Bone marrow smear
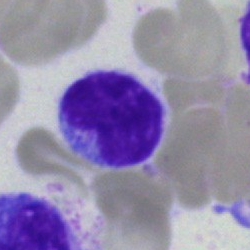
Q: Identify the cell.
A: A lymphocyte.